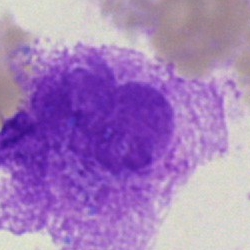
Showing an artefact.